Bone marrow smear
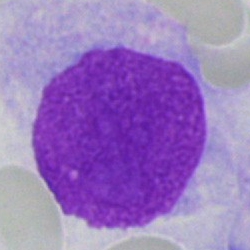
Cell — artifact.